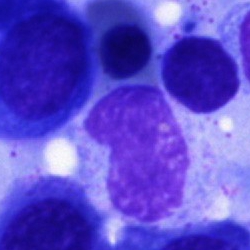 Bone marrow aspirate smear, cell at the center — band neutrophil.